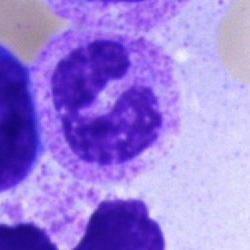Cell at the center identified as a segmented neutrophil.